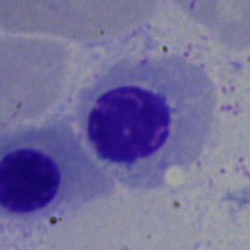
Single-cell crop from a bone marrow smear: nucleated red cell.